Bone marrow aspirate smear: 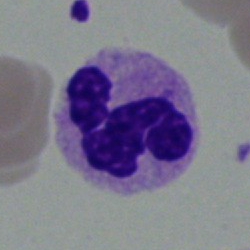

Segmented neutrophil.